Bone marrow smear
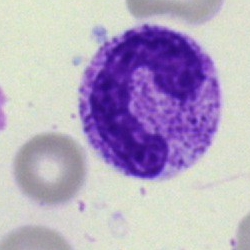 Specimen: bone marrow smear.
Cell type: stab cell.
Lineage: myeloid.